250×250; bone marrow smear; 40× objective, oil immersion
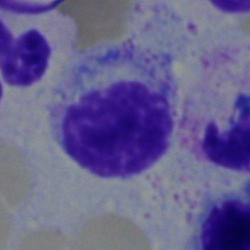 The cell shown is a lymphocyte.